Bone marrow smear:
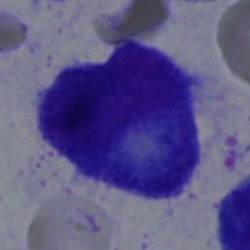
Showing a progranulocyte.